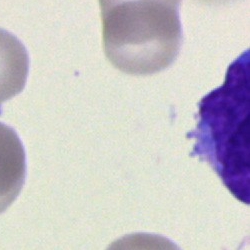
Q: What is shown here?
A: An artefact.